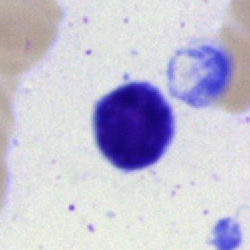 Cell = lymphocyte.